Bone marrow aspirate smear
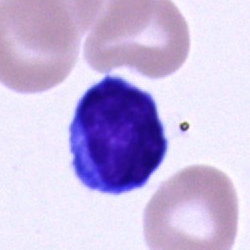Morphology consistent with a lymphocyte.